Bone marrow smear.
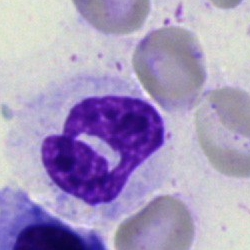

Specimen: bone marrow aspirate smear.
Morphological class: neutrophil (segmented).